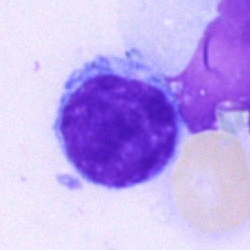 Morphology — lymphocyte.